Bone marrow smear
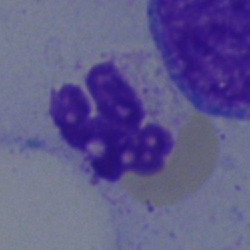The cell type is segmented neutrophil.